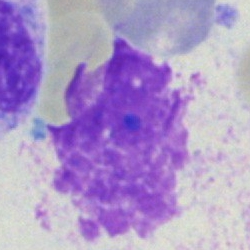

Specimen: bone marrow smear.
Cell type: artefact.